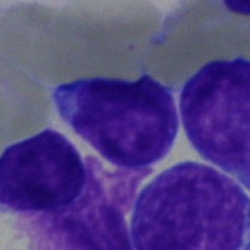

Q: What type of cell is this?
A: This is a blast.